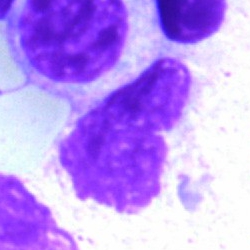{"cell_type": "artifact"}